Bone marrow smear; field centered on one cell — 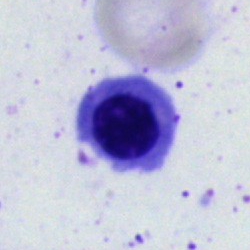

Q: Which cell type is shown here?
A: A normoblast.